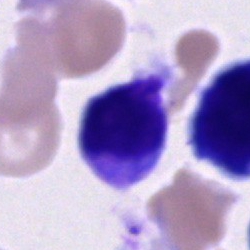Morphology consistent with a lymphocyte.